Pappenheim-stained; bone marrow smear — 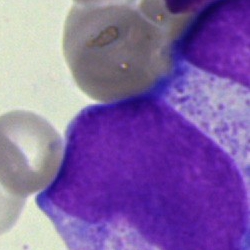
Q: What type of cell is this?
A: A monocyte.